Bone marrow aspirate smear — 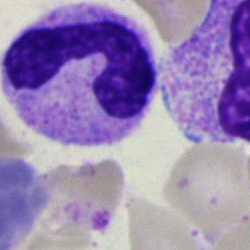
This is a stab cell.